Bone marrow smear
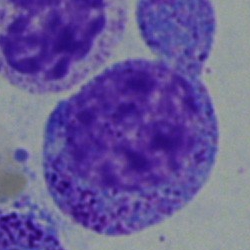
Cell at the center identified as a myelocyte.